Peripheral blood smear — 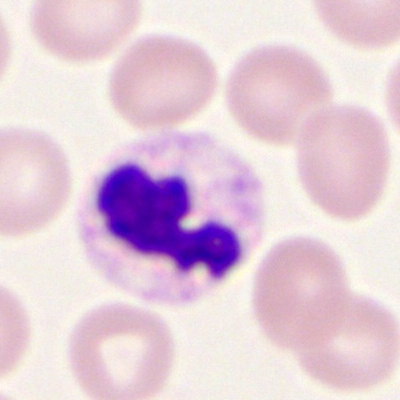 Classification: segmented neutrophil.